Bone marrow smear. Brightfield microscopy, 40× oil immersion. May-Grünwald-Giemsa stain — 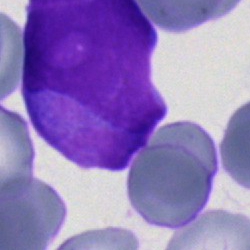Showing a blast cell.